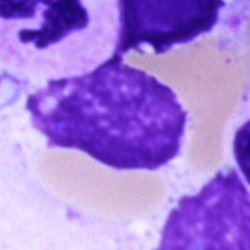
{"cell_type": "artefact"}